250×250. MGG-stained. Bone marrow aspirate smear.
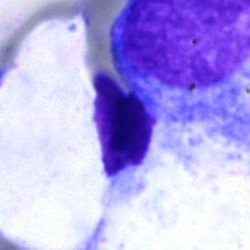
The cell is artefact.